Bone marrow smear — 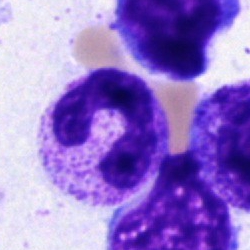 Band neutrophil.